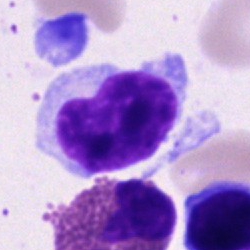
Specimen: bone marrow aspirate smear.
Cell: lymphocyte.
Lineage: lymphoid.